Bone marrow aspirate smear. May-Grünwald-Giemsa/Pappenheim stain:
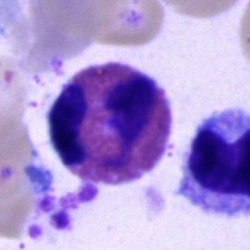
Morphology consistent with an eosinophilic granulocyte.